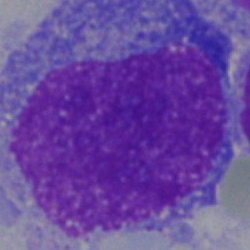
A blast.